Peripheral blood smear:
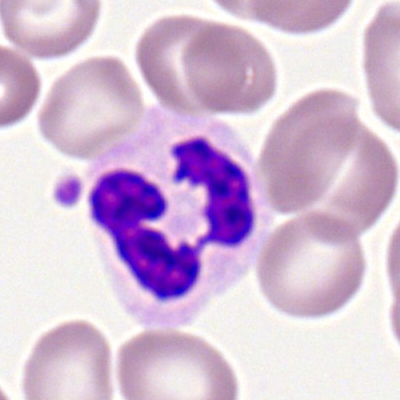This is a segmented neutrophil.